Bone marrow smear: 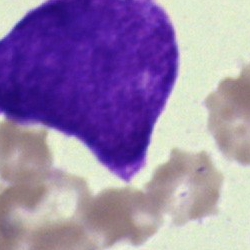A blast cell.